Bone marrow smear
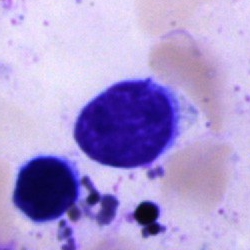Q: Identify the cell.
A: This is a lymphocyte.